Cell of interest centered in the field · brightfield, 40× oil-immersion objective · bone marrow aspirate smear.
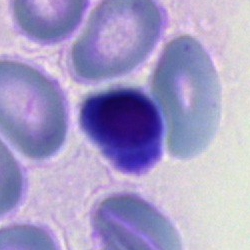 The cell shown is a normoblast.